Bone marrow smear. Single-cell crop. Brightfield, 40× oil-immersion objective — 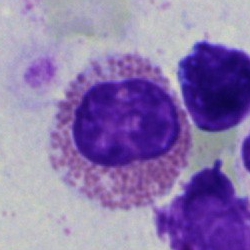
Q: Which cell type is shown here?
A: An eosinophilic granulocyte.